Peripheral blood smear. Field centered on one cell:
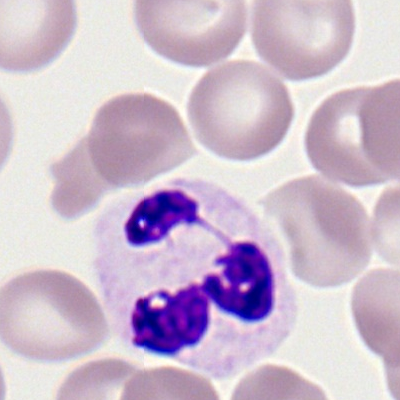
The cell shown is a polymorphonuclear neutrophil.